Cell of interest centered in the field · M8 digital microscope (Precipoint), 100× oil immersion · peripheral blood smear:
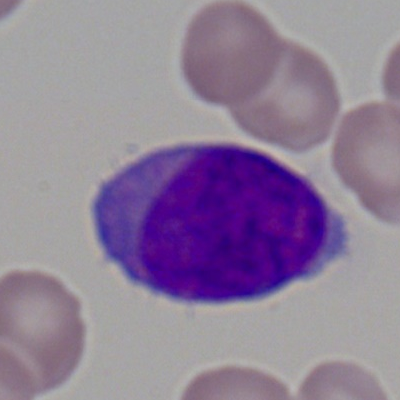Morphology — myeloblast.